Bone marrow aspirate smear · 40× objective, oil immersion.
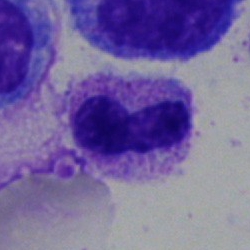Cell at the center identified as a neutrophil (band).